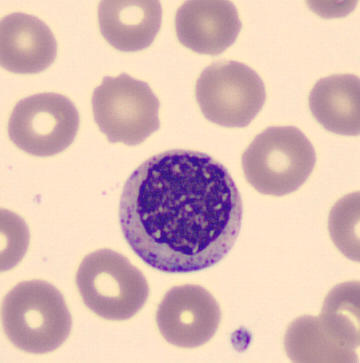The morphological class is myelocyte.